Bone marrow aspirate smear: 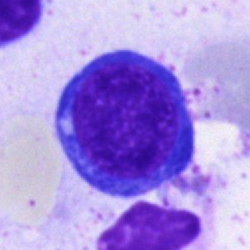
Showing a nucleated red cell.